May-Grünwald-Giemsa/Pappenheim stain · bone marrow aspirate smear
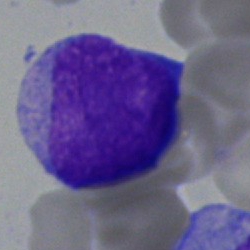A blast cell.